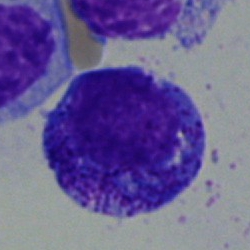
Q: Which cell type is shown here?
A: This is a progranulocyte.